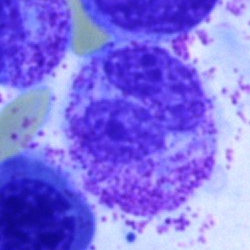
Q: Which cell type is shown here?
A: It is a polymorphonuclear neutrophil.